Bone marrow aspirate smear:
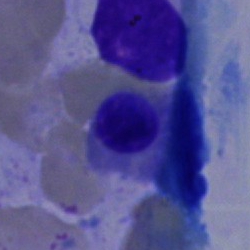Specimen: bone marrow aspirate smear.
Cell type: nucleated red blood cell.